40× objective, oil immersion · bone marrow smear.
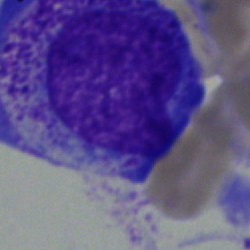 Specimen: bone marrow smear.
Cell type: promyelocyte.
Lineage: myeloid.